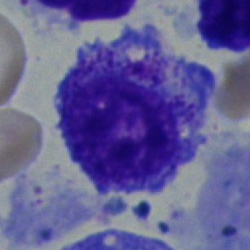 Q: What is the morphological classification of this cell?
A: A promyelocyte.